Bone marrow aspirate smear — 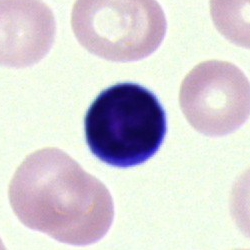Cell type: artefact.